Bone marrow smear. 250 by 250 pixels — 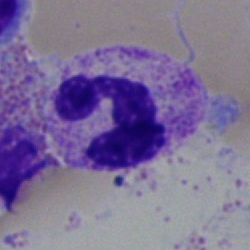 Classification: polymorphonuclear neutrophil.